Peripheral blood film. 400 by 400 pixels:
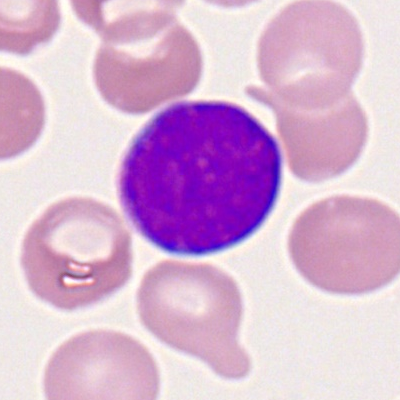 A myeloblast.